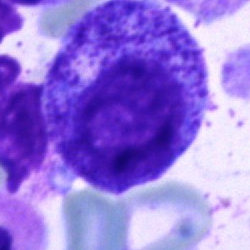

Morphological class: progranulocyte.